Bone marrow aspirate smear · 250 by 250 pixels:
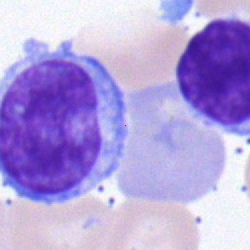{"cell_type": "lymphocyte"}